Bone marrow smear.
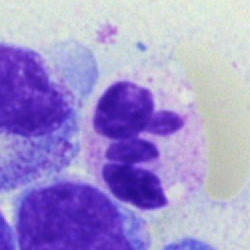

Morphology — segmented neutrophil.